Bone marrow aspirate smear · 250 by 250 pixels: 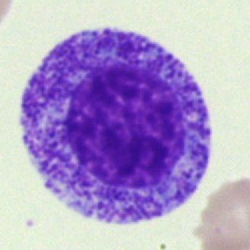 The cell shown is a promyelocyte.